Bone marrow smear.
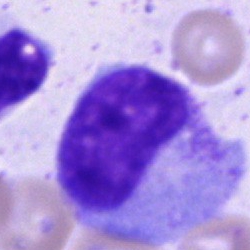
Morphology consistent with a promyelocyte.